Bone marrow smear — 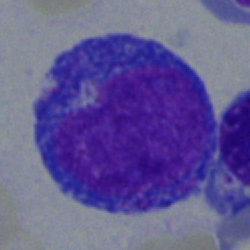

Classification = promyelocyte.